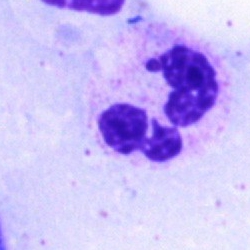 Polymorphonuclear neutrophil.